Bone marrow aspirate smear:
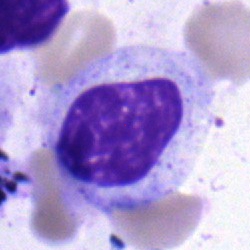
Cell: myelocyte.